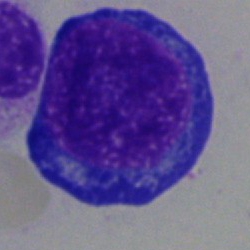Cell type = erythroblast.